Field centered on one cell. May-Grünwald-Giemsa stain. Bone marrow smear: 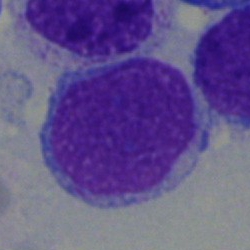 Q: What is shown here?
A: This is a blast cell.